MGG-stained. Bone marrow smear
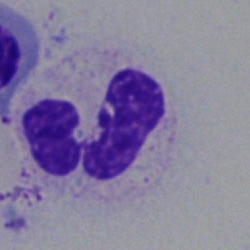

Morphology → neutrophil (segmented).